40× oil immersion. Bone marrow aspirate smear — 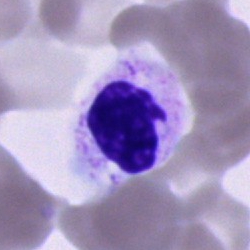 Specimen: bone marrow aspirate smear.
Cell: polymorphonuclear neutrophil.